Bone marrow smear. Cropped around one cell.
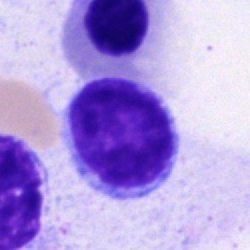

Specimen: bone marrow smear.
Morphological class: lymphocyte.